40× objective, oil immersion. Single-cell crop. Bone marrow aspirate smear
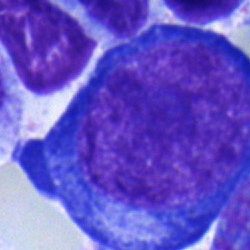

The cell shown is a pronormoblast.